Field centered on one cell; bone marrow smear:
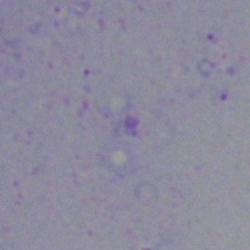
Morphology → artefact.